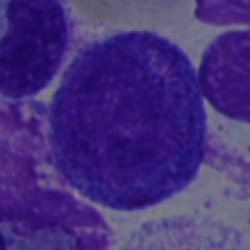
Bone marrow smear showing a promyelocyte.